Bone marrow aspirate smear — 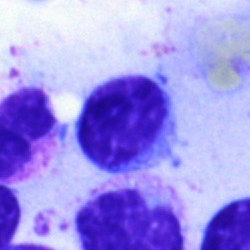

Specimen: bone marrow smear.
Cell: lymphocyte.